Bone marrow smear: 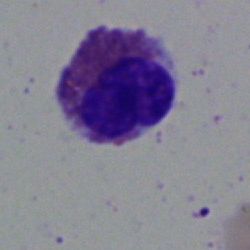An eosinophilic granulocyte.